Bone marrow aspirate smear; 40× oil immersion.
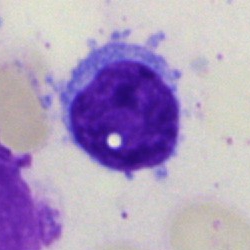Cell at the center identified as a lymphocyte.